Bone marrow smear — 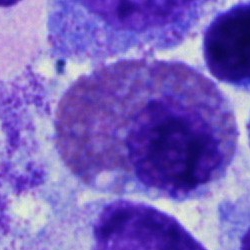
Eosinophil.